Cell of interest centered in the field; image size 250×250; bone marrow aspirate smear:
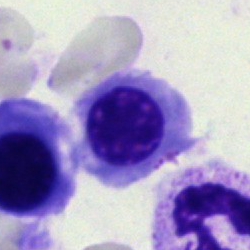

Cell = nucleated red blood cell.